Bone marrow aspirate smear. Brightfield microscopy, 40× oil immersion: 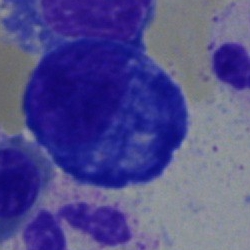Impression — plasma cell.